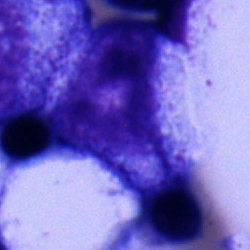

The cell is progranulocyte.